Cell of interest centered in the field; bone marrow aspirate smear; 250 by 250 pixels — 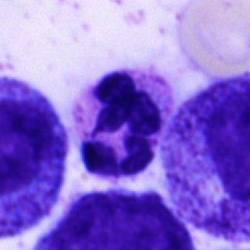
Cell type — neutrophil (segmented).